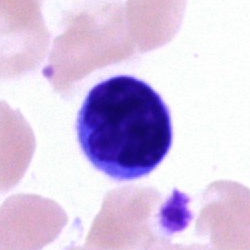

Morphology consistent with a lymphocyte.